Bone marrow smear. 40× oil immersion:
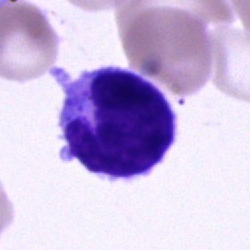
Morphological class — lymphocyte.